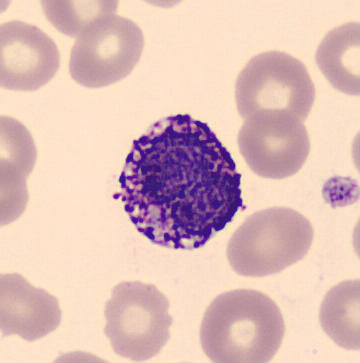 Peripheral blood smear. Morphology → basophil.